Peripheral blood smear; automated cell imaging (CellaVision DM96).
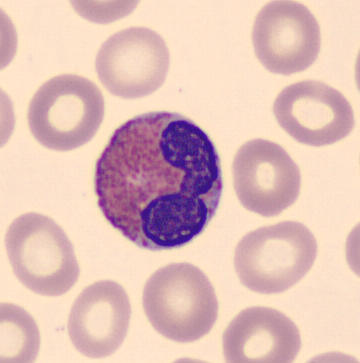Cell at the center identified as an eosinophilic granulocyte.